Bone marrow aspirate smear.
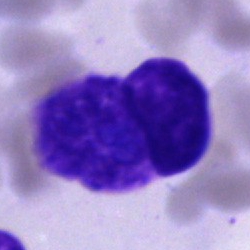 Morphological class: artifact.